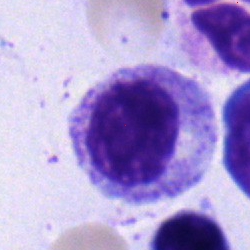

Specimen: bone marrow smear.
Cell type: myelocyte.